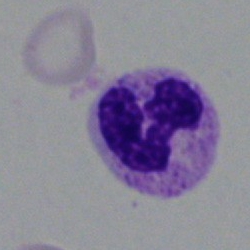 Showing a polymorphonuclear neutrophil.